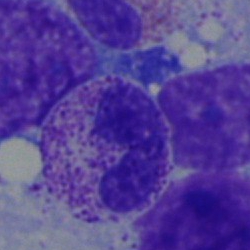
{"cell_type": "band neutrophil"}